Bone marrow aspirate smear
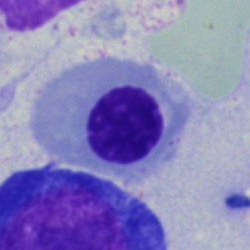A nucleated red blood cell.